Bone marrow smear. Brightfield, 40× oil-immersion objective. 250 by 250 pixels:
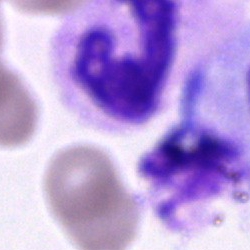Q: Identify the cell.
A: This is an unidentifiable cell.